Bone marrow aspirate smear; May-Grünwald-Giemsa/Pappenheim stain.
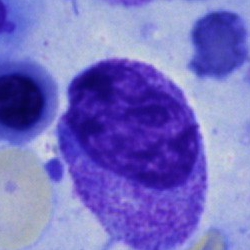Cell: myelocyte.